Bone marrow aspirate smear:
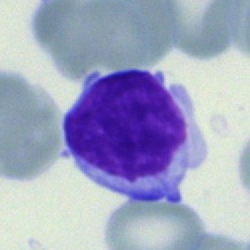 Showing a lymphocyte.